Bone marrow aspirate smear: 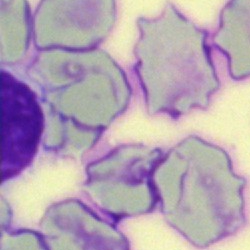
This is an artifact.